Bone marrow smear · 250×250
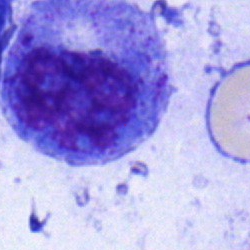 The cell shown is a promyelocyte.